Bone marrow smear:
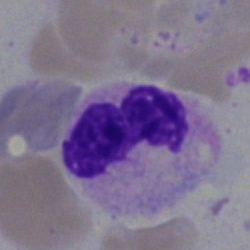 Q: What is the morphological classification of this cell?
A: Neutrophil (segmented).